Bone marrow smear; image size 250×250:
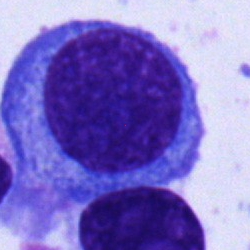

Impression — plasma cell.